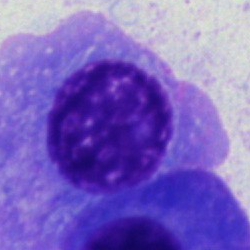
Q: What cell is this?
A: This is a plasma cell.